Bone marrow aspirate smear · field centered on one cell: 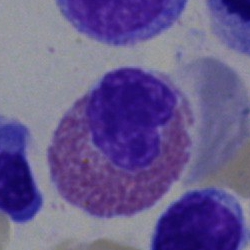

Q: What type of cell is this?
A: This is an eosinophil.